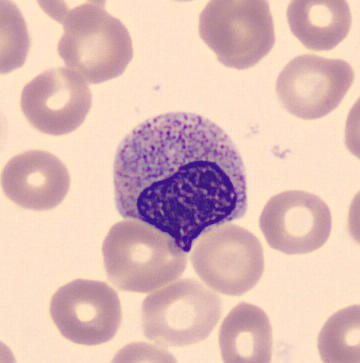 Specimen: peripheral blood smear.
Morphological class: metamyelocyte.